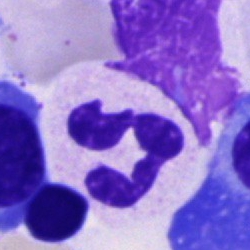 This is a polymorphonuclear neutrophil.